Peripheral blood film — 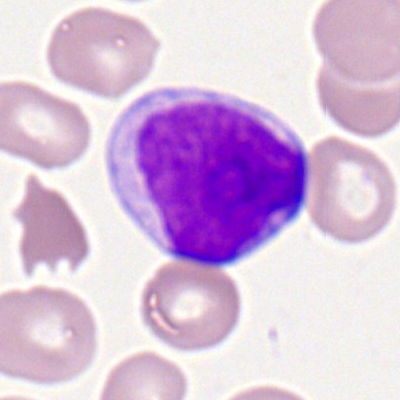 Specimen: peripheral blood film.
Cell type: myeloblast.
Lineage: myeloid.